Bone marrow aspirate smear. 40× oil immersion — 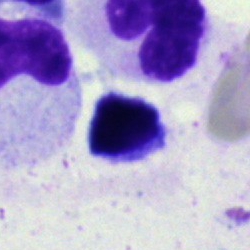 Q: Which cell type is shown here?
A: It is a lymphocyte.